250×250 px; May-Grünwald-Giemsa/Pappenheim stain; bone marrow aspirate smear:
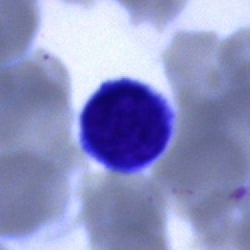

Morphology consistent with a lymphocyte.